Automated cell imaging (CellaVision DM96); MGG-stained; peripheral blood smear:
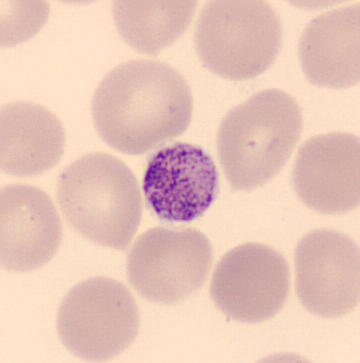This is a platelet (thrombocyte).